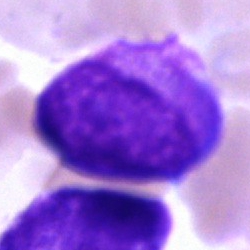

Single-cell crop from a bone marrow smear: blast cell.